Peripheral blood film. Romanowsky-stained. 100× oil immersion — 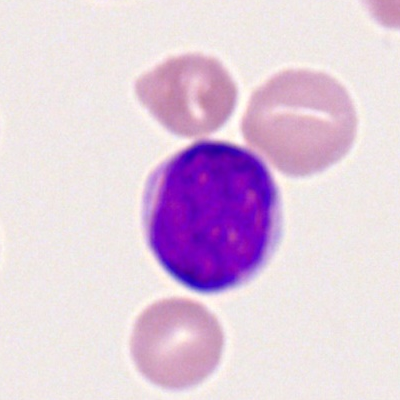Morphology — lymphocyte.